Bone marrow aspirate smear.
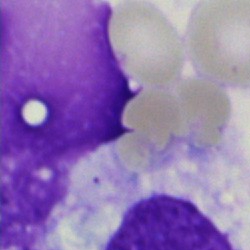 Morphology → artifact.